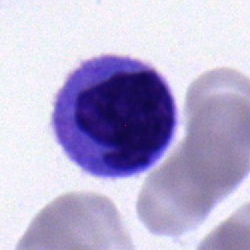 {"cell_type": "monocyte"}